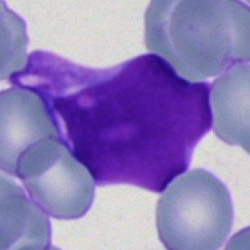 Single-cell crop from a bone marrow smear: blast cell.